Bone marrow smear · 40× oil immersion.
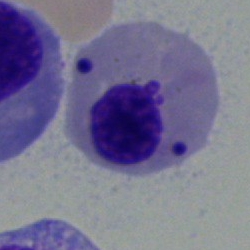Morphological class = nucleated red cell.